Bone marrow aspirate smear · single-cell crop:
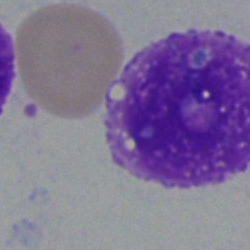
The morphological class is artefact.